May-Grünwald-Giemsa/Pappenheim stain. Bone marrow smear
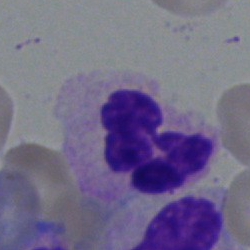
Q: What is the morphological classification of this cell?
A: This is a segmented neutrophil.